Bone marrow aspirate smear · 250 by 250 pixels:
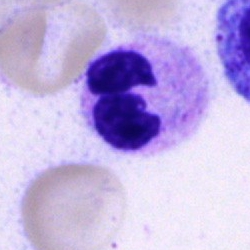 Specimen: bone marrow smear.
Morphological class: segmented neutrophil.
Lineage: myeloid.